Bone marrow aspirate smear — 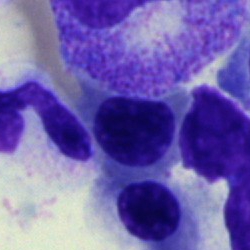

Q: Identify the cell.
A: A nucleated red blood cell.